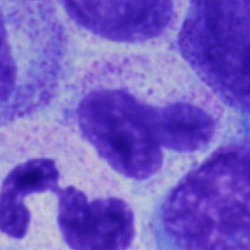 Q: Identify the cell.
A: It is a band-form neutrophil.